250 by 250 pixels; bone marrow smear
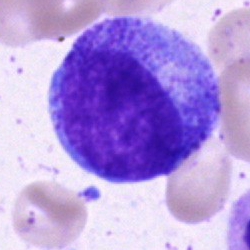Cell type: progranulocyte.